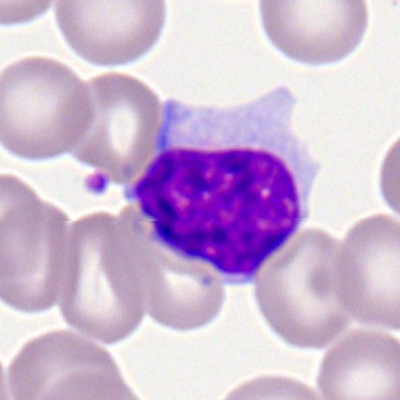Q: What type of cell is this?
A: It is a typical lymphocyte.